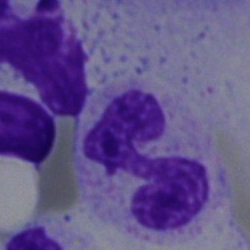 The morphological class is polymorphonuclear neutrophil.